250 by 250 pixels; bone marrow aspirate smear:
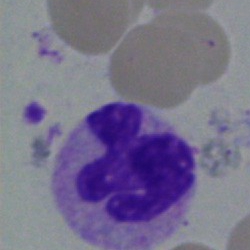

Morphological class = segmented neutrophil.